Bone marrow aspirate smear · brightfield, 40× oil-immersion objective:
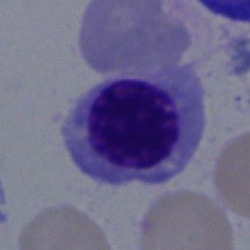

The cell type is nucleated red blood cell.